Bone marrow smear. MGG-stained: 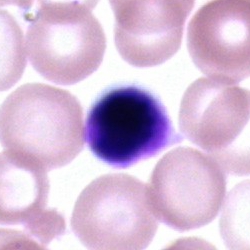An artefact.